Bone marrow smear · cropped around one cell · brightfield microscopy, 40× oil immersion.
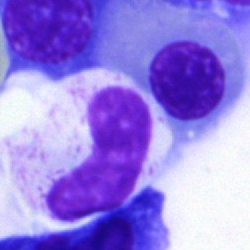

{"cell_type": "stab cell", "lineage": "myeloid"}